250×250. Bone marrow smear
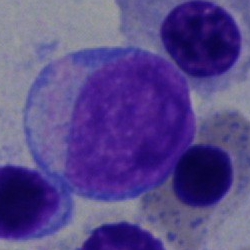
A blast cell.